250×250; bone marrow smear — 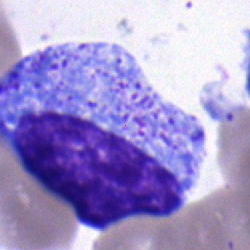 Q: What is shown here?
A: Promyelocyte.